Bone marrow smear — 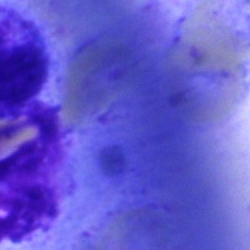
{"cell_type": "artifact"}